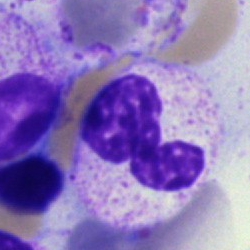

Impression — polymorphonuclear neutrophil.